Bone marrow aspirate smear; brightfield, 40× oil-immersion objective: 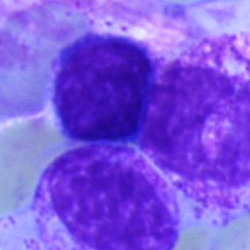
Q: Which cell type is shown here?
A: It is a lymphocyte.